Bone marrow aspirate smear.
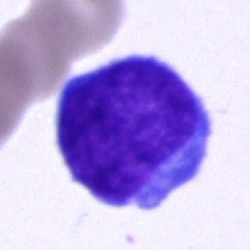

Showing a blast cell.